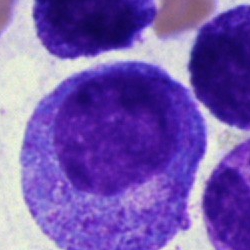 Specimen: bone marrow aspirate smear.
Cell type: myelocyte.
Lineage: myeloid.